Bone marrow aspirate smear: 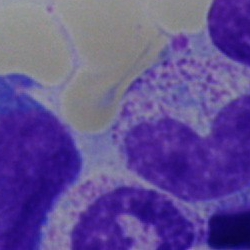

Metamyelocyte.